Bone marrow aspirate smear: 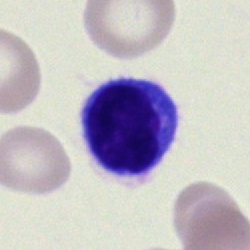

Q: What cell is this?
A: Lymphocyte.